250 by 250 pixels. Bone marrow smear. MGG-stained: 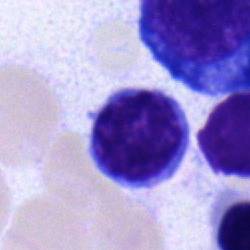
The morphological class is lymphocyte.